Peripheral blood smear:
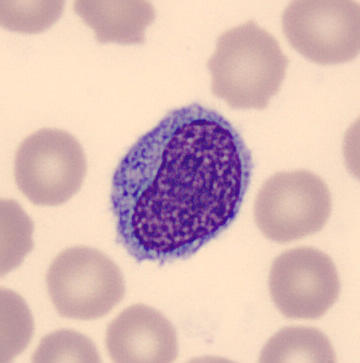
Specimen: peripheral blood smear.
Morphological class: monocyte.